Bone marrow smear; brightfield microscopy, 40× oil immersion; MGG-stained
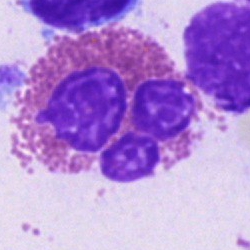
Morphology consistent with an eosinophilic granulocyte.